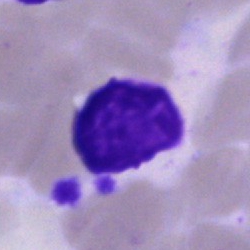

Single-cell crop from a bone marrow smear: artefact.